Bone marrow smear — 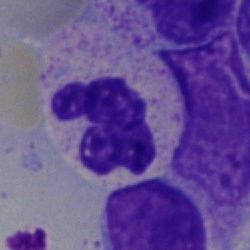 The cell shown is a neutrophil (segmented).